Bone marrow aspirate smear — 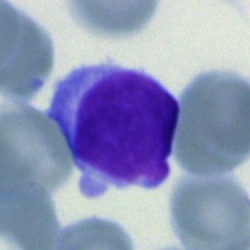

This is a lymphocyte.